Bone marrow smear.
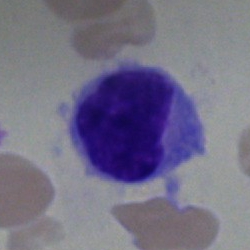Morphological class — hairy cell.